Bone marrow aspirate smear · brightfield microscopy, 40× oil immersion:
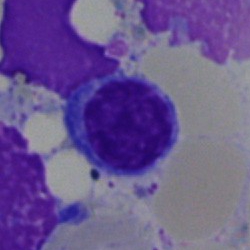The cell shown is a lymphocyte.